Brightfield, 40× oil-immersion objective; bone marrow aspirate smear; May-Grünwald-Giemsa/Pappenheim stain.
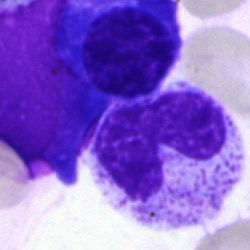Q: What type of cell is this?
A: A neutrophil (band).